Bone marrow smear. Image size 250×250.
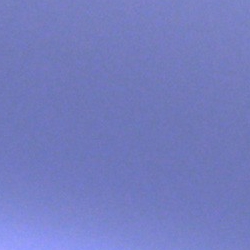Q: What is shown here?
A: An artefact.